Bone marrow smear:
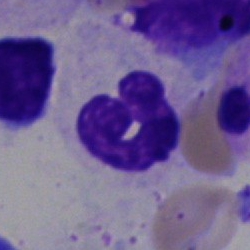
Morphological class = segmented neutrophil.